250 by 250 pixels. Bone marrow smear
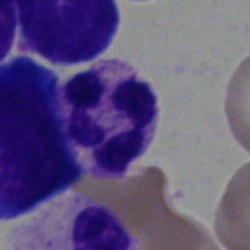Classification: segmented neutrophil.